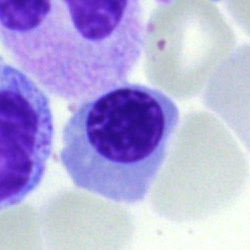The morphological class is nucleated red blood cell.